Bone marrow smear. 250×250 px.
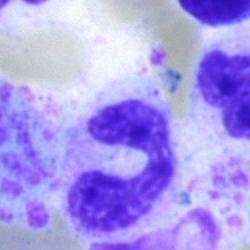 Classification: neutrophil (segmented).